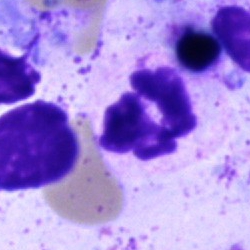
This is a neutrophil (segmented).